Pappenheim-stained; bone marrow smear: 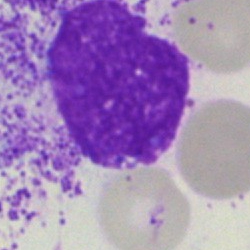
Impression — artefact.